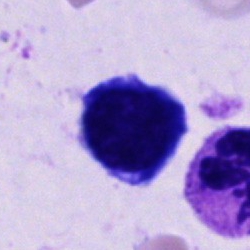Q: What cell is this?
A: This is an unidentifiable cell.